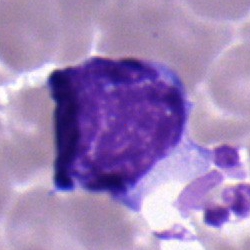

Specimen: bone marrow smear.
Cell type: lymphocyte.